Bone marrow smear; field centered on one cell:
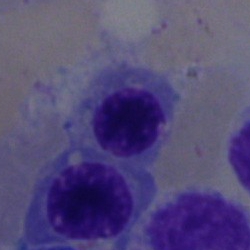 {"cell_type": "nucleated red blood cell", "lineage": "erythroid"}